Peripheral blood smear.
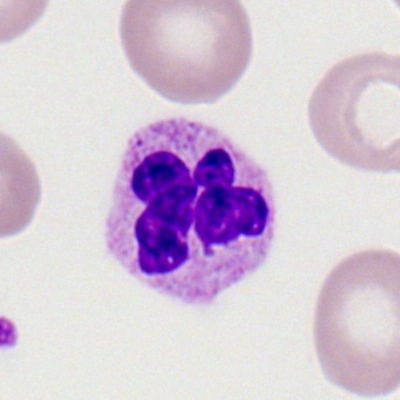

The morphological class is segmented neutrophil.